Peripheral blood smear — 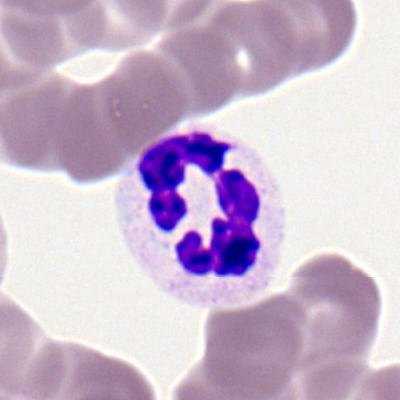This is a neutrophil (segmented).